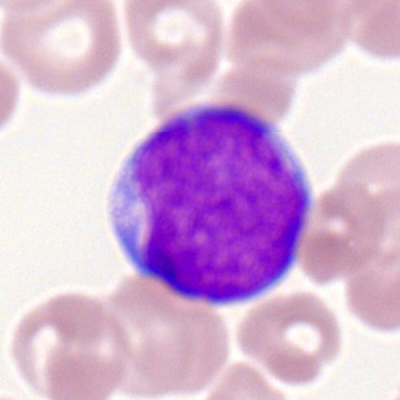
Peripheral blood film, cell at the center — myeloid blast.